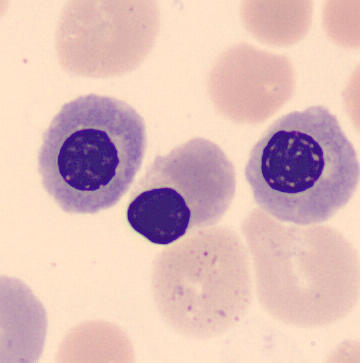

Automated cell imaging (CellaVision DM96).
Specimen: peripheral blood film.
Cell: nucleated red blood cell.